Bone marrow smear
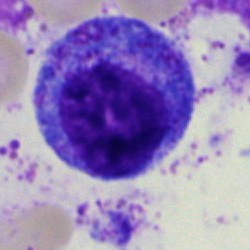Impression — progranulocyte.